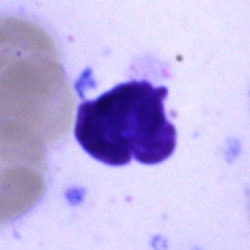Specimen: bone marrow aspirate smear.
Cell: lymphocyte.